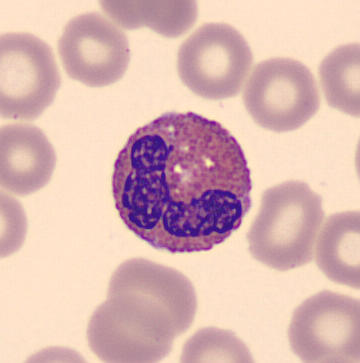
Peripheral blood film, cell at the center — eosinophilic granulocyte.